Bone marrow aspirate smear.
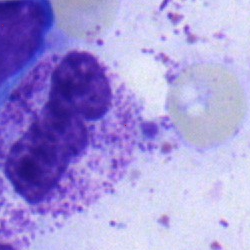

Morphology — neutrophil (segmented).